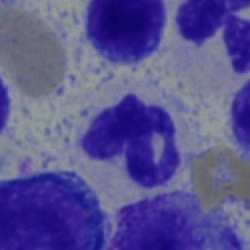

Bone marrow aspirate smear, cell at the center — polymorphonuclear neutrophil.